Bone marrow aspirate smear: 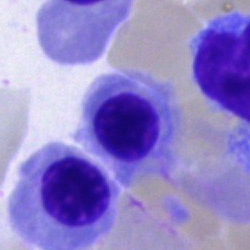
The cell shown is an erythroblast.